Bone marrow smear; cell of interest centered in the field; brightfield, 40× oil-immersion objective — 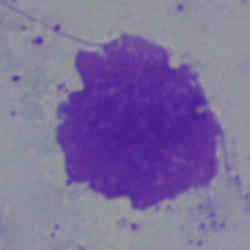 The cell shown is an artifact.